Brightfield microscopy, 40× oil immersion. Bone marrow aspirate smear.
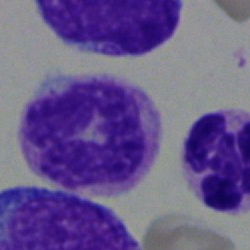

Cell type: segmented neutrophil.